Bone marrow smear; cropped around one cell:
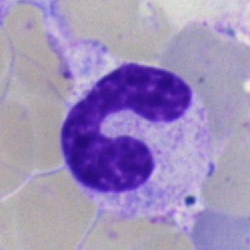

Classification: band-form neutrophil.